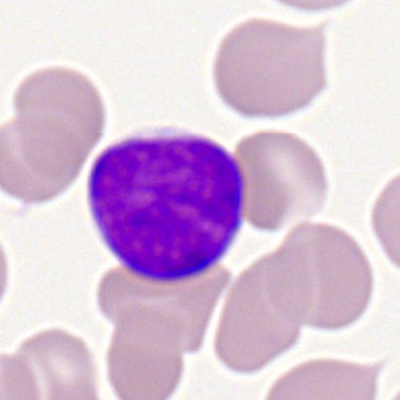This is a myeloid blast.